Bone marrow smear.
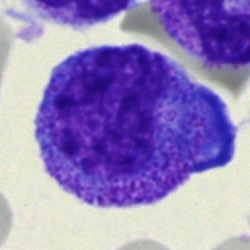
Cell at the center identified as a progranulocyte.